Brightfield microscopy, 40× oil immersion; bone marrow aspirate smear
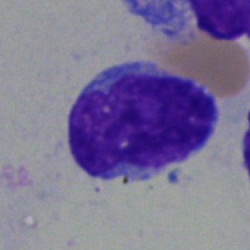Specimen: bone marrow aspirate smear.
Cell: blast cell.